Romanowsky-type stain · peripheral blood smear: 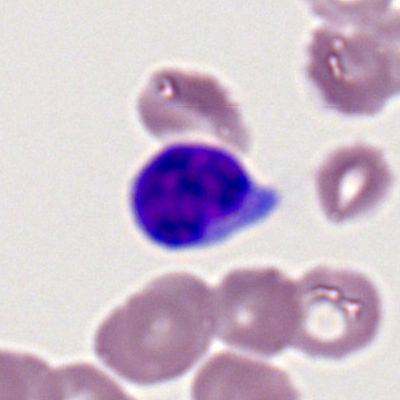 Q: What is shown here?
A: It is a typical lymphocyte.